Field centered on one cell. Bone marrow aspirate smear:
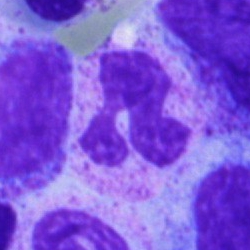Neutrophil (segmented).